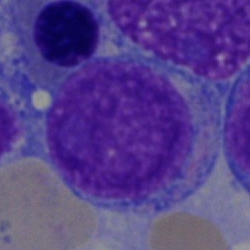Showing a blast.